Bone marrow smear; brightfield, 40× oil-immersion objective
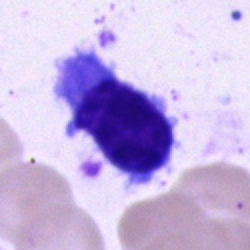

Morphology — lymphocyte.